Romanowsky-type stain · peripheral blood film
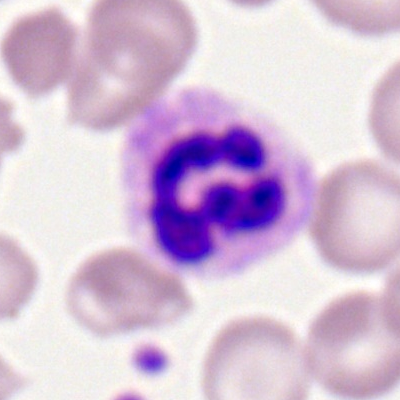 Cell type — polymorphonuclear neutrophil.